Field centered on one cell · bone marrow smear: 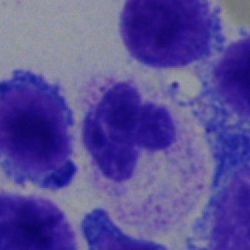 Q: What is shown here?
A: Neutrophil (segmented).